Bone marrow aspirate smear. Brightfield, 40× oil-immersion objective — 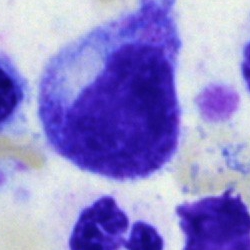

Classification — myelocyte.